40× objective, oil immersion · 250×250 px · bone marrow smear.
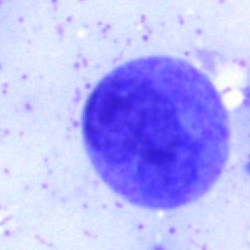
Unidentifiable cell.